Bone marrow smear.
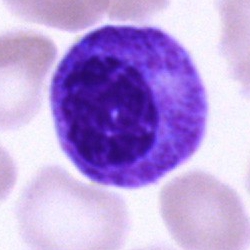
Progranulocyte.